Bone marrow smear; May-Grünwald-Giemsa/Pappenheim stain: 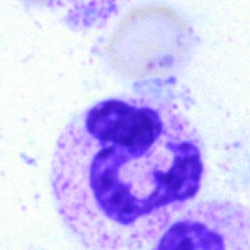
Cell = neutrophil (segmented).